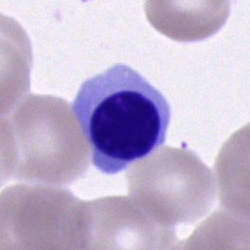

An erythroblast.